Bone marrow aspirate smear. May-Grünwald-Giemsa/Pappenheim stain: 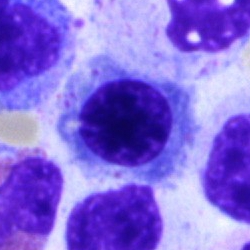 Q: What is shown here?
A: A nucleated red blood cell.